Bone marrow smear · cell of interest centered in the field.
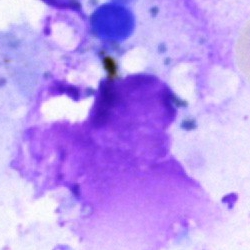 An artifact.